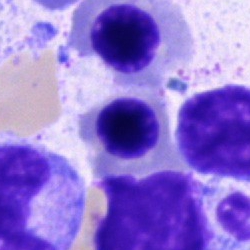

Impression — nucleated red cell.